Bone marrow aspirate smear. Single-cell crop: 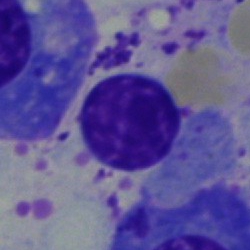Lymphocyte.